Bone marrow smear:
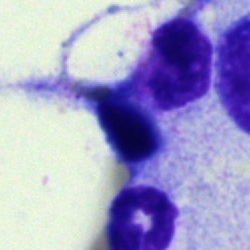 The cell shown is an artifact.